Bone marrow aspirate smear.
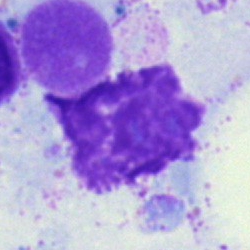This is an artefact.